Bone marrow smear; cell of interest centered in the field; 250×250 — 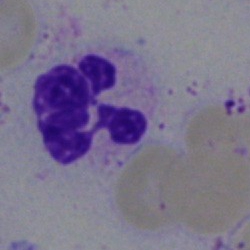 The morphological class is neutrophil (segmented).